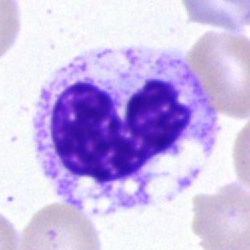

Q: What cell is this?
A: This is a polymorphonuclear neutrophil.